Bone marrow aspirate smear: 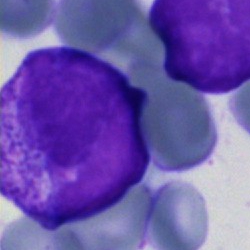

Q: What is shown here?
A: A blast.